Peripheral blood film
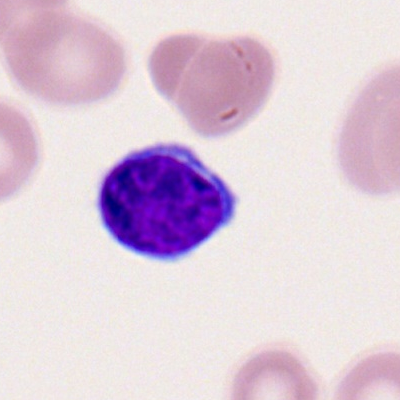

Morphology consistent with a lymphocyte.